Bone marrow smear; cropped around one cell; brightfield, 40× oil-immersion objective:
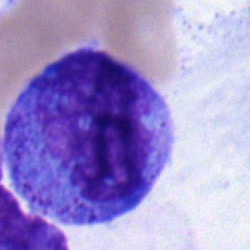
Morphology consistent with a promyelocyte.